400×400; peripheral blood smear.
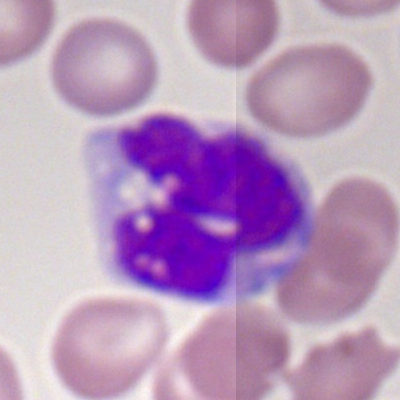

Showing a monocyte.